Bone marrow aspirate smear: 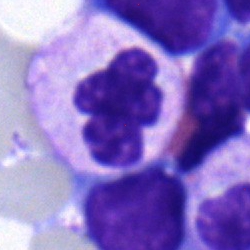 Cell at the center identified as a segmented neutrophil.